250×250; bone marrow aspirate smear: 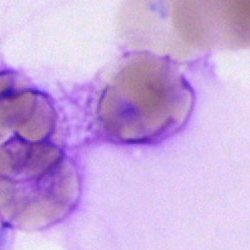 The morphological class is artefact.